Bone marrow smear; Pappenheim-stained — 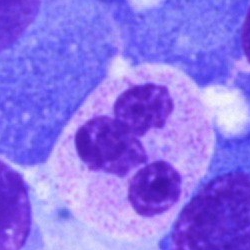Cell = polymorphonuclear neutrophil.